Peripheral blood smear — 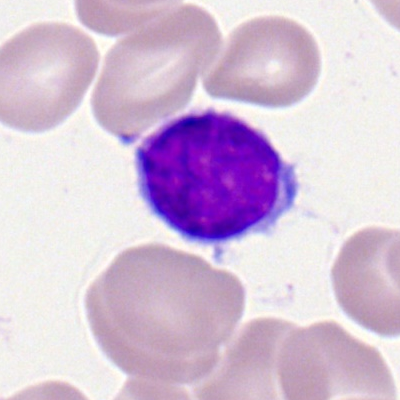 Morphology — lymphocyte.